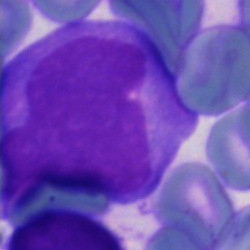 Q: What is shown here?
A: Blast.